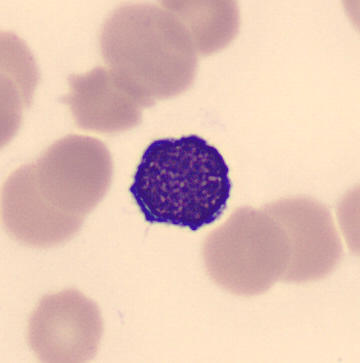
Peripheral blood smear showing a lymphocyte.